Brightfield microscopy, 40× oil immersion · bone marrow aspirate smear: 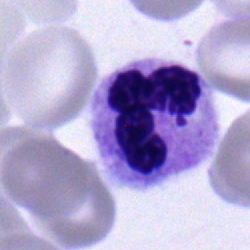

Morphology — segmented neutrophil.